Bone marrow smear: 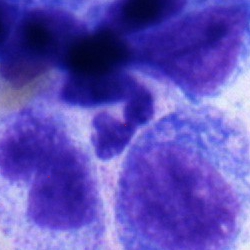

A lymphocyte.